Bone marrow aspirate smear.
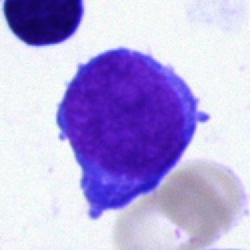
The morphological class is blast.